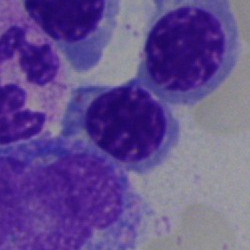
Bone marrow smear showing an erythroblast.